May-Grünwald-Giemsa/Pappenheim stain · bone marrow aspirate smear
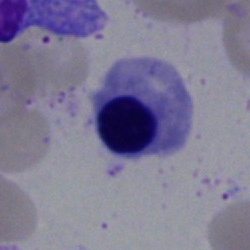 Cell type: erythroblast.